Image size 400×400 · peripheral blood smear
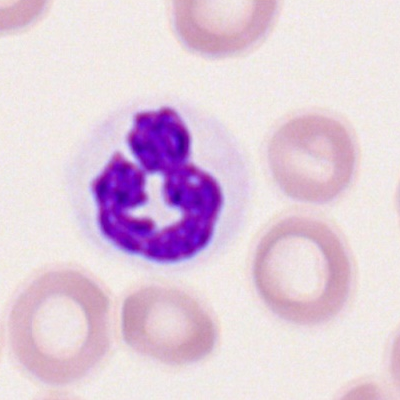

Polymorphonuclear neutrophil.